Bone marrow smear.
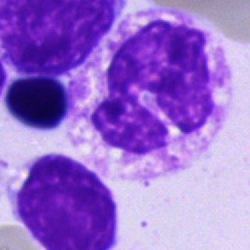Specimen: bone marrow aspirate smear.
Cell: segmented neutrophil.
Lineage: myeloid.